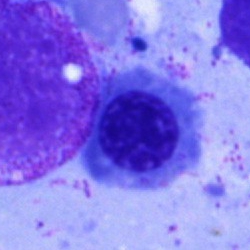
Showing an erythroblast.